Bone marrow smear; 250×250 px
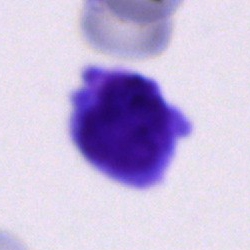
This is an unidentifiable cell.